Bone marrow aspirate smear: 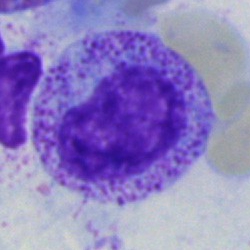 This is a metamyelocyte.